Bone marrow smear.
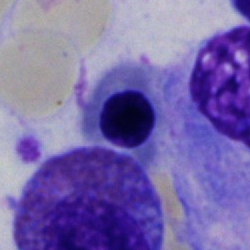Q: What is shown here?
A: This is an erythroblast.